Bone marrow aspirate smear: 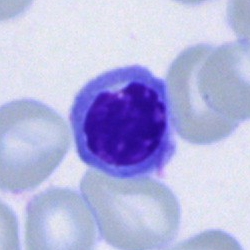
Q: Which cell type is shown here?
A: A normoblast.